Peripheral blood smear.
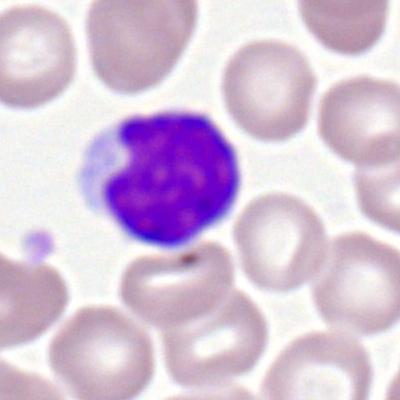

Q: What type of cell is this?
A: Typical lymphocyte.